Bone marrow aspirate smear; May-Grünwald-Giemsa stain: 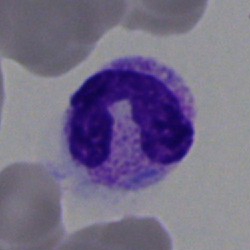Polymorphonuclear neutrophil.